Bone marrow smear. Brightfield, 40× oil-immersion objective. Cell of interest centered in the field.
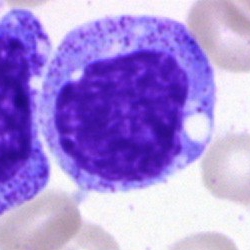
Morphology → promyelocyte.